Bone marrow aspirate smear
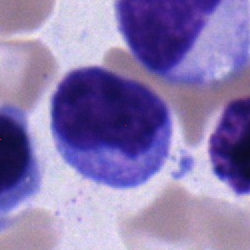

Showing a monocyte.